Bone marrow smear. Brightfield microscopy, 40× oil immersion:
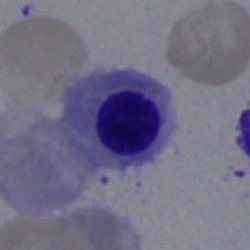
Impression → nucleated red blood cell.